May-Grünwald-Giemsa/Pappenheim stain. Bone marrow smear.
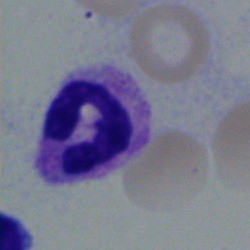Classification — segmented neutrophil.